Bone marrow aspirate smear · brightfield microscopy, 40× oil immersion: 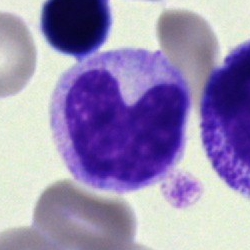Metamyelocyte.